250×250 px; bone marrow smear — 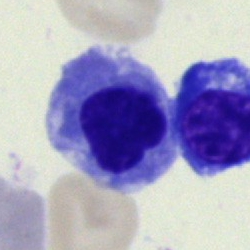

Cell type = normoblast.